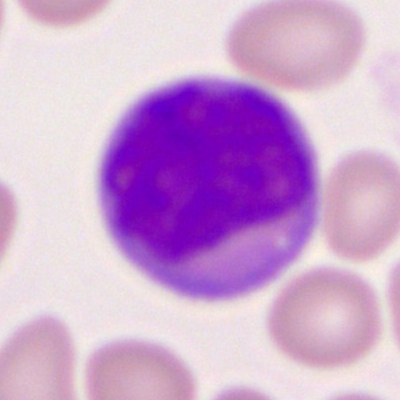 Cell — myeloid blast.